250×250; bone marrow smear.
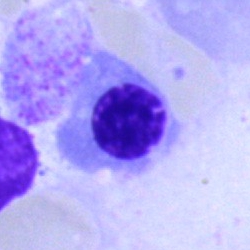
This is a nucleated red blood cell.